Bone marrow smear
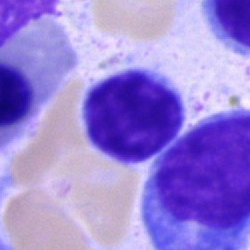

Morphology consistent with a lymphocyte.